Bone marrow smear · field centered on one cell.
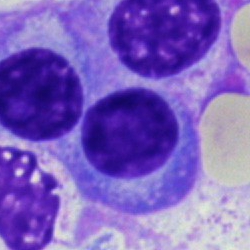Cell: plasmacyte.